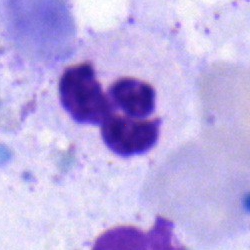A neutrophil (segmented) on a bone marrow smear.